Bone marrow smear — 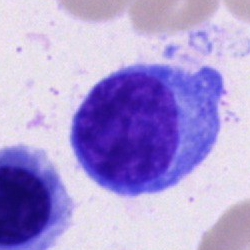Morphology → plasmacyte.